Peripheral blood smear:
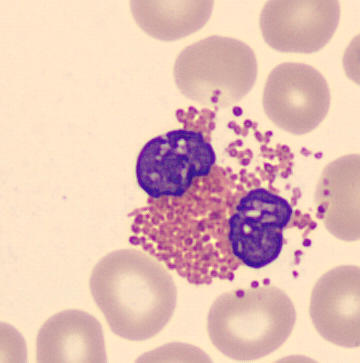

The cell is eosinophilic granulocyte.